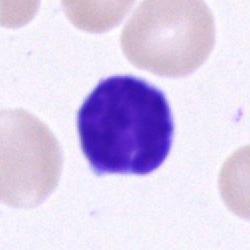

Bone marrow aspirate smear, cell at the center — lymphocyte.